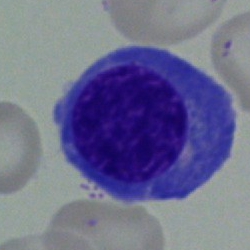

Nucleated red blood cell.